Field centered on one cell. Peripheral blood smear:
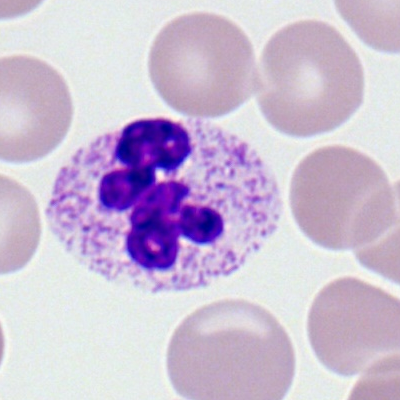Q: What is shown here?
A: Polymorphonuclear neutrophil.